Bone marrow aspirate smear.
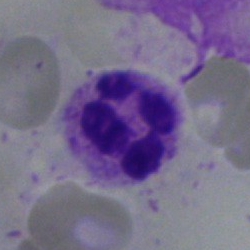
Polymorphonuclear neutrophil.